Bone marrow smear.
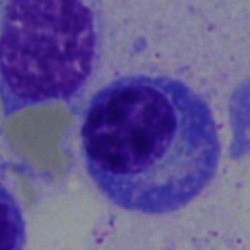

Specimen: bone marrow smear.
Morphological class: plasmacyte.